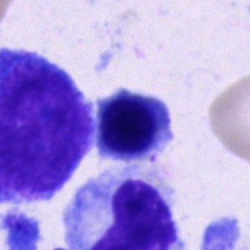
Q: Which cell type is shown here?
A: It is a nucleated red cell.